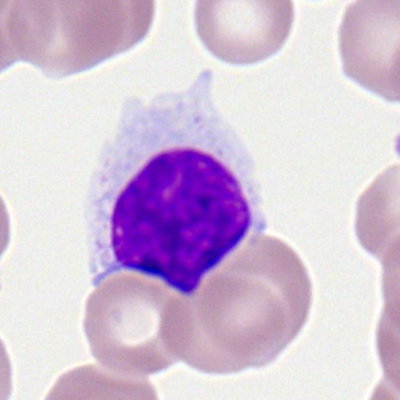

Cell type = typical lymphocyte.